Bone marrow smear.
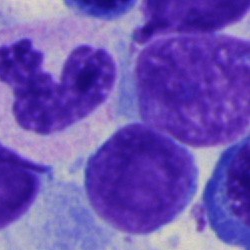

Morphology consistent with a segmented neutrophil.